Peripheral blood smear — 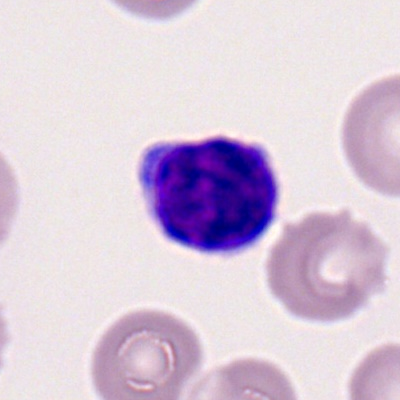
Morphological class = lymphocyte.